Bone marrow aspirate smear:
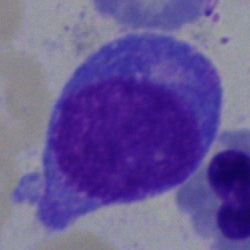

Specimen: bone marrow aspirate smear.
Cell type: progranulocyte.